Peripheral blood film; M8 digital microscope (Precipoint), 100× oil immersion; 400×400: 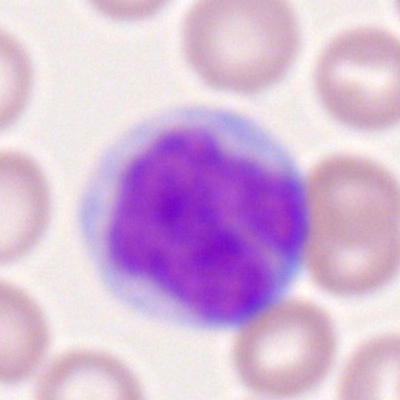 This is a monocyte.